Bone marrow smear:
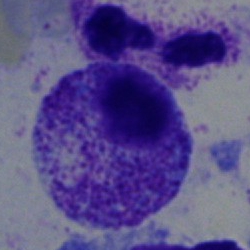 Specimen: bone marrow smear.
Cell type: myelocyte.
Lineage: myeloid.